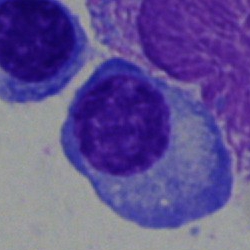Specimen: bone marrow smear.
Morphological class: plasmacyte.